Bone marrow smear; 250×250
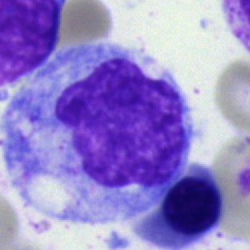
Cell: monocyte.